Brightfield microscopy, 40× oil immersion. Bone marrow smear
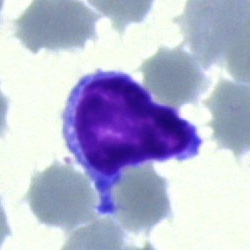

Q: What type of cell is this?
A: It is a lymphocyte.